250 by 250 pixels · bone marrow aspirate smear · 40× oil immersion:
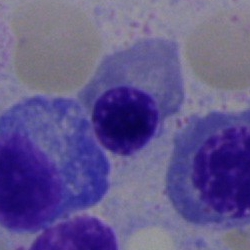 Nucleated red cell.